Cropped around one cell. Brightfield, 40× oil-immersion objective. Bone marrow smear.
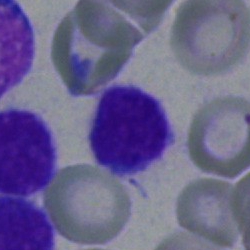
{"cell_type": "lymphocyte", "lineage": "lymphoid"}